Single-cell crop · bone marrow aspirate smear:
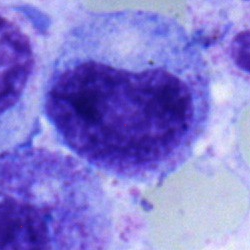
Showing a promyelocyte.